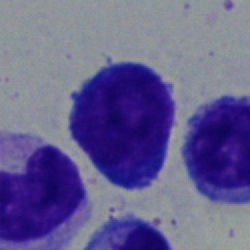
Cell = lymphocyte.